40× objective, oil immersion. Bone marrow smear. Field centered on one cell.
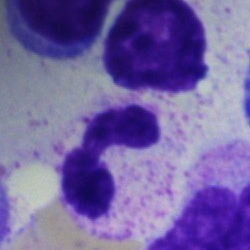A polymorphonuclear neutrophil.